Bone marrow aspirate smear. 250×250.
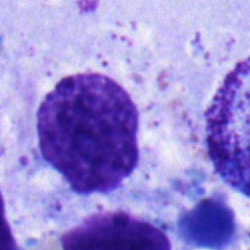

Metamyelocyte.